250×250. Bone marrow aspirate smear
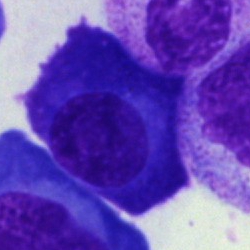 Plasma cell.